Bone marrow smear.
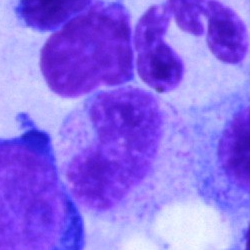

Morphological class — neutrophil (band).